Bone marrow aspirate smear:
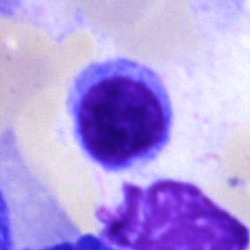

{"cell_type": "lymphocyte", "lineage": "lymphoid"}